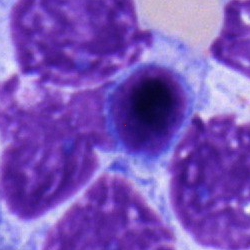Q: What type of cell is this?
A: A lymphocyte.